Bone marrow aspirate smear: 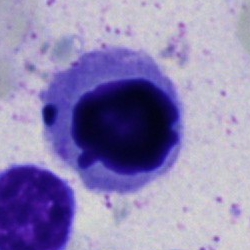Morphological class — nucleated red cell.